Bone marrow aspirate smear
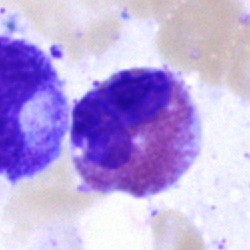Morphological class: eosinophil.